Brightfield microscopy, 40× oil immersion · cropped around one cell · bone marrow aspirate smear — 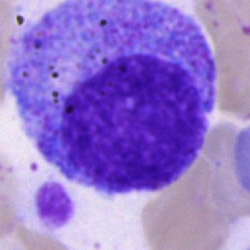 Q: What type of cell is this?
A: This is a progranulocyte.